Bone marrow smear; Pappenheim-stained; field centered on one cell — 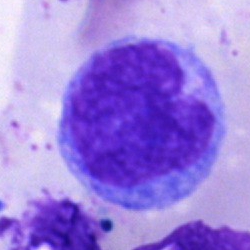 Showing a monocyte.